Bone marrow aspirate smear — 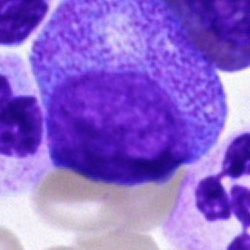A promyelocyte.